Bone marrow smear
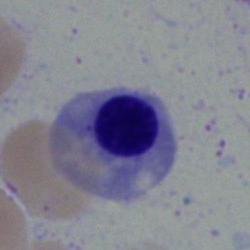
Q: What is the morphological classification of this cell?
A: This is an erythroblast.